Field centered on one cell. Pappenheim-stained. Bone marrow smear: 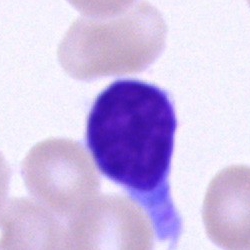Morphology — lymphocyte.